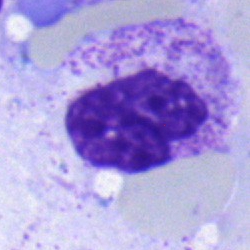This is a neutrophil (band).